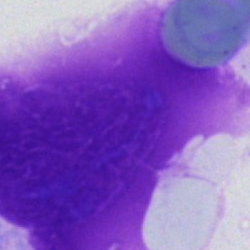
Specimen: bone marrow smear.
Morphological class: artifact.